Bone marrow aspirate smear · MGG-stained:
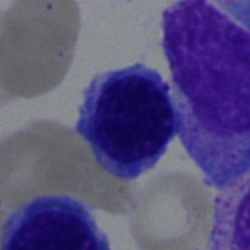

Morphological class = lymphocyte.